Bone marrow smear: 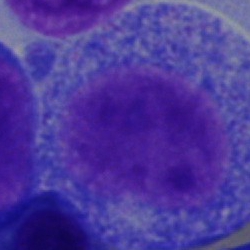 Showing a progranulocyte.